Bone marrow smear — 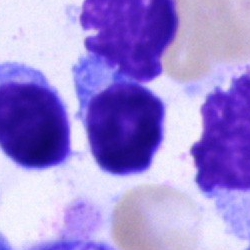 Showing a lymphocyte.